Field centered on one cell · peripheral blood smear.
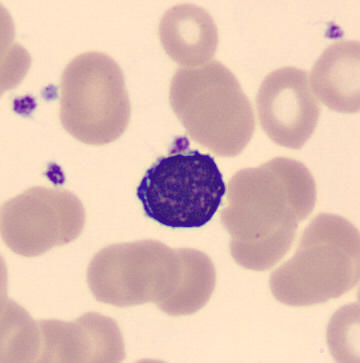Q: What type of cell is this?
A: This is a lymphocyte.